Bone marrow aspirate smear
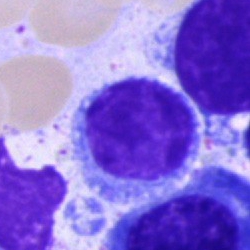Impression → lymphocyte.